Bone marrow smear — 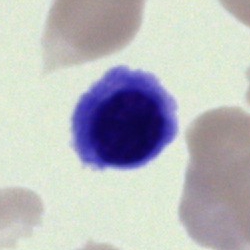
A nucleated red blood cell.